Bone marrow aspirate smear.
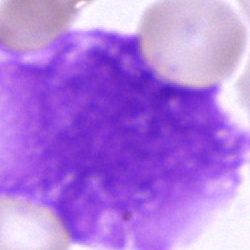Q: What is shown here?
A: This is an artifact.